Bone marrow smear. 250×250 px.
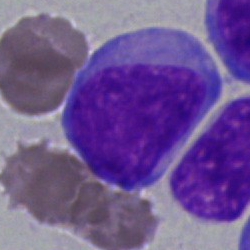Showing a blast cell.